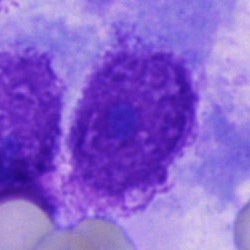Q: Identify the cell.
A: Cell not matching the other categories.